Peripheral blood smear · CellaVision DM96 digital cell image
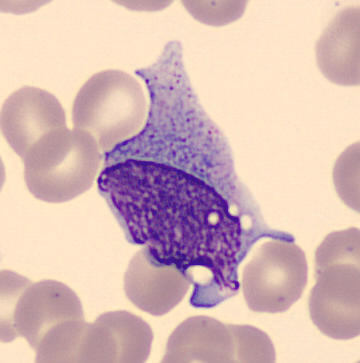Monocyte.